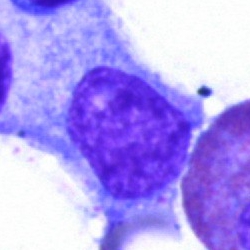 Bone marrow smear showing a progranulocyte.